Bone marrow smear · cell of interest centered in the field · brightfield, 40× oil-immersion objective:
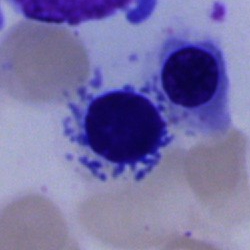Specimen: bone marrow aspirate smear.
Cell: artefact.